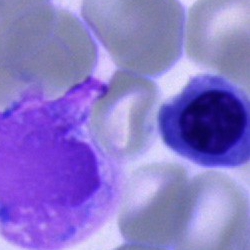Specimen: bone marrow aspirate smear.
Classification: artefact.